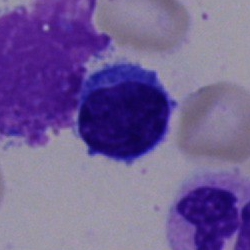Q: What is shown here?
A: It is a lymphocyte.